250×250. May-Grünwald-Giemsa stain. Bone marrow aspirate smear: 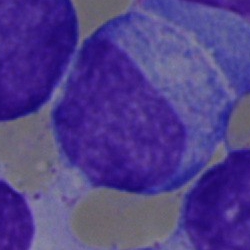 The morphological class is blast.